Bone marrow aspirate smear
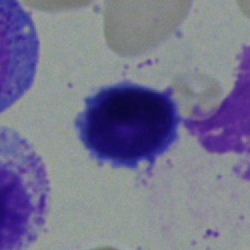

The cell type is lymphocyte.